Cell of interest centered in the field · bone marrow smear
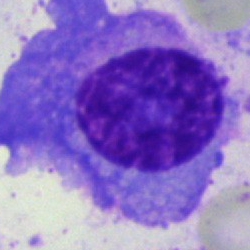 Classification = plasmacyte.